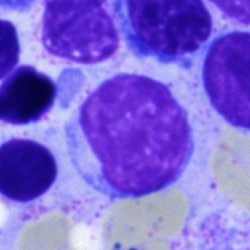Impression → lymphocyte.